Pappenheim-stained. Bone marrow aspirate smear: 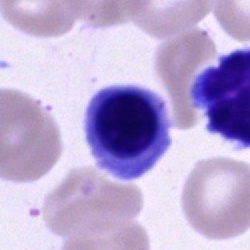 Morphological class = erythroblast.